Cropped around one cell; bone marrow smear
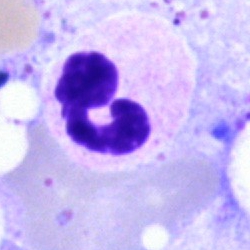 {"cell_type": "segmented neutrophil", "lineage": "myeloid"}